Bone marrow smear.
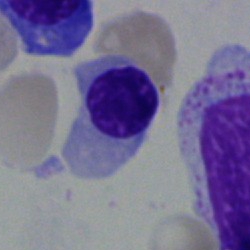 Q: What is shown here?
A: This is an erythroblast.